Bone marrow smear.
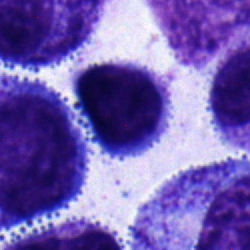 The cell shown is a lymphocyte.